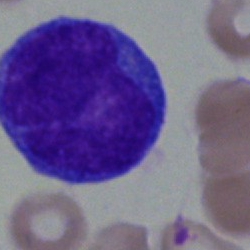
A blast on a bone marrow smear.